Bone marrow smear · May-Grünwald-Giemsa stain: 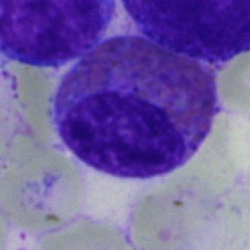 The cell shown is an eosinophil.